Peripheral blood film.
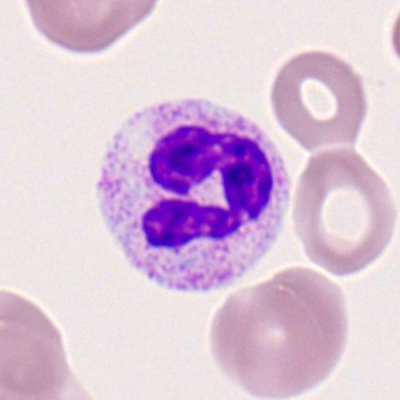

Impression → polymorphonuclear neutrophil.